250×250. Bone marrow smear. Brightfield microscopy, 40× oil immersion: 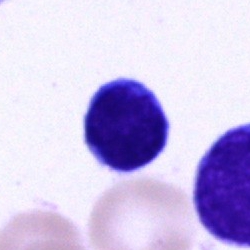
Lymphocyte.